Bone marrow aspirate smear — 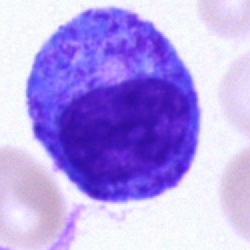

{"cell_type": "progranulocyte", "lineage": "myeloid"}